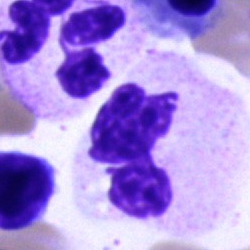The cell type is polymorphonuclear neutrophil.